Peripheral blood smear: 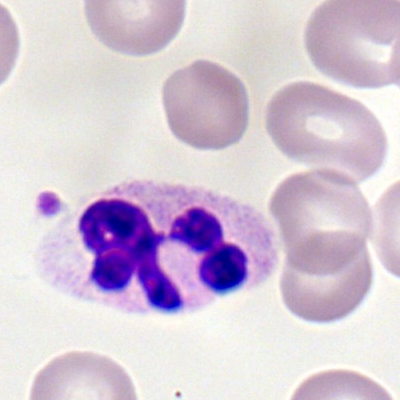

Morphology consistent with a polymorphonuclear neutrophil.